Peripheral blood film · M8 digital microscope (Precipoint), 100× oil immersion:
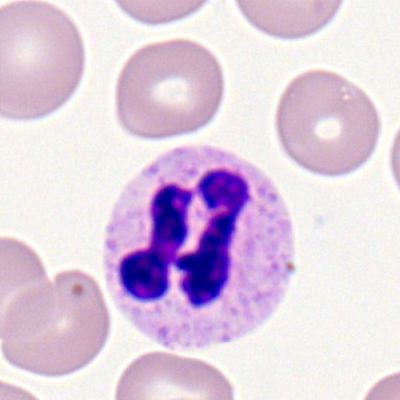Q: What is the morphological classification of this cell?
A: A neutrophil (segmented).